Bone marrow smear. Brightfield microscopy, 40× oil immersion:
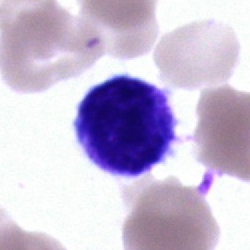 Morphology → lymphocyte.